Bone marrow smear
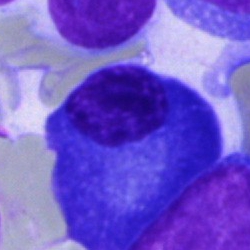
Q: Which cell type is shown here?
A: It is a plasmacyte.